Cropped around one cell. Bone marrow aspirate smear:
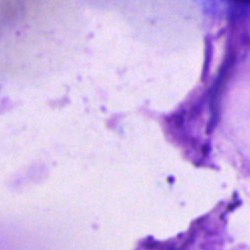Morphology consistent with an artefact.